Peripheral blood film
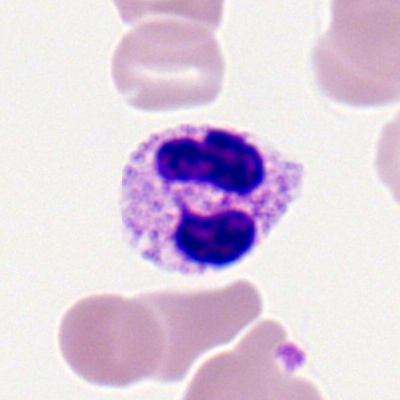 Morphological class: segmented neutrophil.